Bone marrow smear; 250×250.
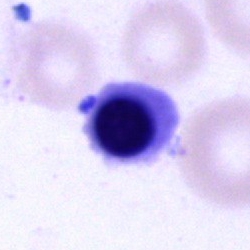Nucleated red cell.